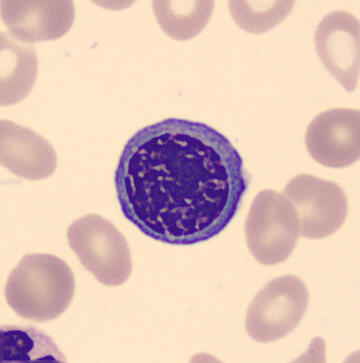
Image: Peripheral blood film.

Cell = normoblast.